May-Grünwald-Giemsa stain · bone marrow aspirate smear · single-cell crop:
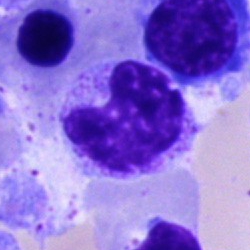
Specimen: bone marrow smear.
Classification: band neutrophil.
Lineage: myeloid.